Bone marrow smear: 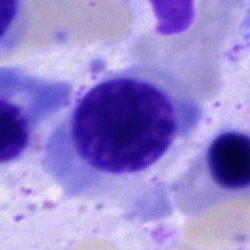 Q: Identify the cell.
A: A nucleated red blood cell.